Bone marrow aspirate smear · 40× objective, oil immersion:
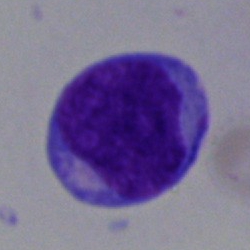Cell type = blast.